Peripheral blood smear: 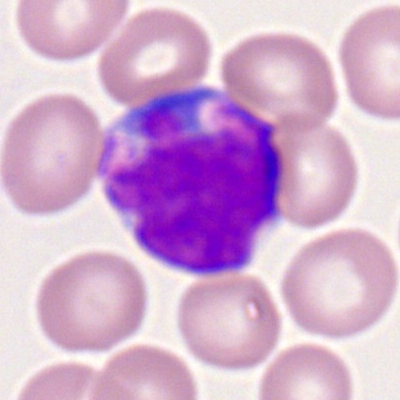 Classification — myeloid blast.